Peripheral blood film:
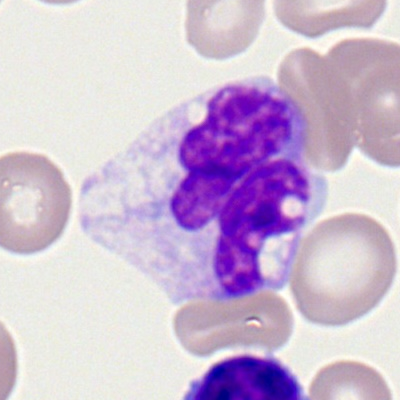 Morphological class: monocyte.